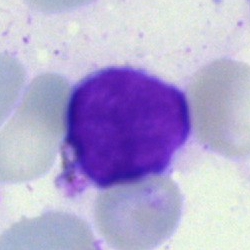

Lymphocyte.